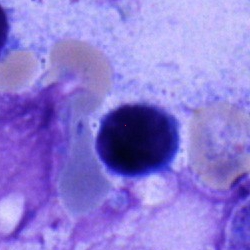

Specimen: bone marrow aspirate smear.
Cell: lymphocyte.